Cropped around one cell · bone marrow smear:
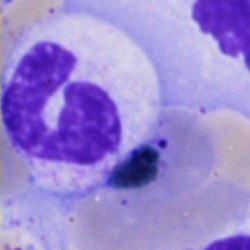

A stab cell.